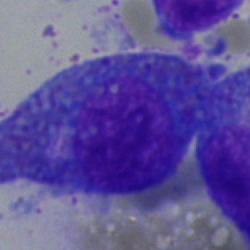 Specimen: bone marrow smear.
Cell: progranulocyte.